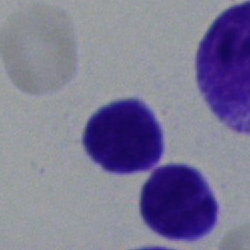
Showing a lymphocyte.